Bone marrow aspirate smear: 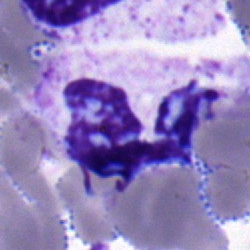Classification = polymorphonuclear neutrophil.